MGG-stained. Brightfield, 40× oil-immersion objective. Bone marrow smear.
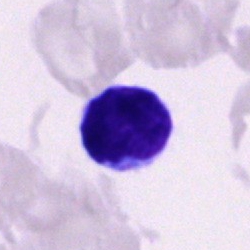Morphology → lymphocyte.